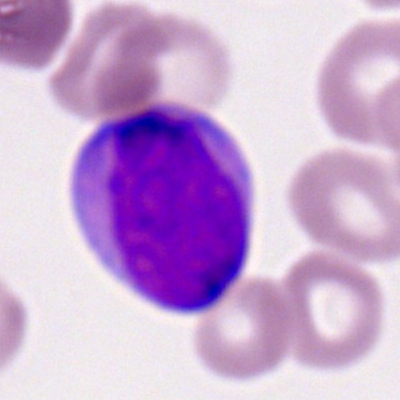

A myeloid blast on a peripheral blood smear.